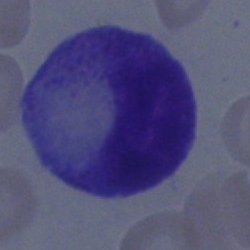The classification is progranulocyte.